Bone marrow smear: 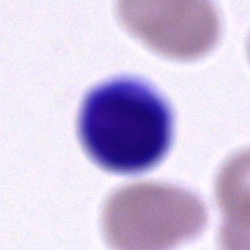

Morphological class — unidentifiable cell.